Bone marrow aspirate smear · field centered on one cell:
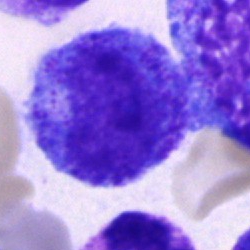Q: Identify the cell.
A: It is a progranulocyte.